Bone marrow smear.
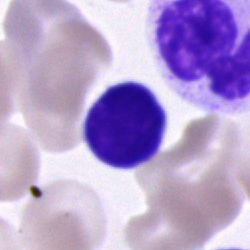 Q: What is the morphological classification of this cell?
A: Lymphocyte.